Bone marrow aspirate smear
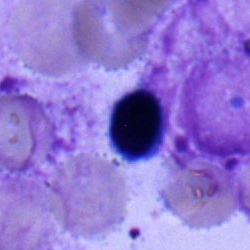
The classification is lymphocyte.